MGG-stained. Bone marrow smear.
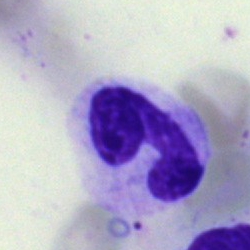 Morphology consistent with a segmented neutrophil.